Bone marrow aspirate smear — 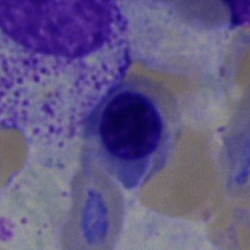
Morphology consistent with a normoblast.